Bone marrow aspirate smear · field centered on one cell: 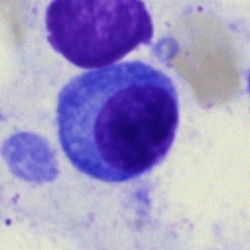
Morphology consistent with a plasma cell.